Peripheral blood smear.
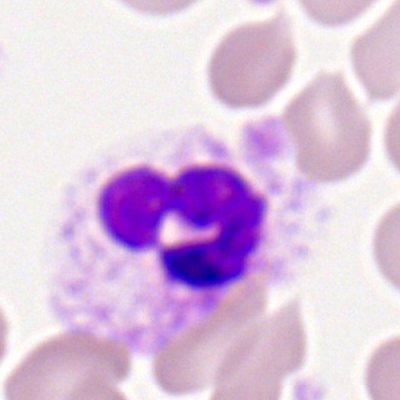
This is a segmented neutrophil.